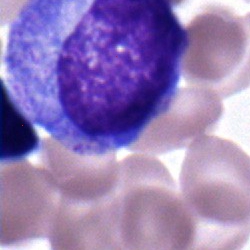
{"cell_type": "lymphocyte"}